Bone marrow smear.
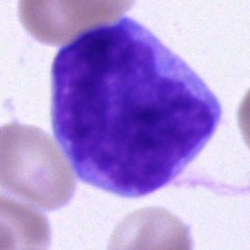 A blast cell.